M8 digital microscope (Precipoint), 100× oil immersion. Cell of interest centered in the field. Peripheral blood film.
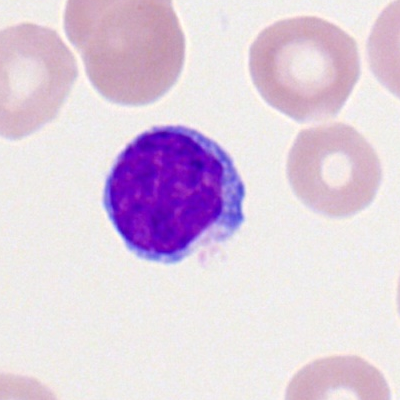

The cell type is lymphocyte.